Bone marrow aspirate smear:
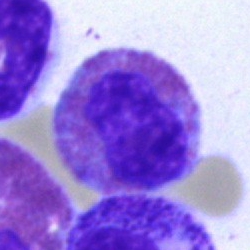 Showing an eosinophilic granulocyte.